Cropped around one cell · bone marrow aspirate smear
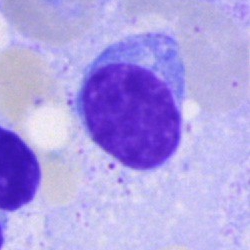

A lymphocyte.